Bone marrow aspirate smear — 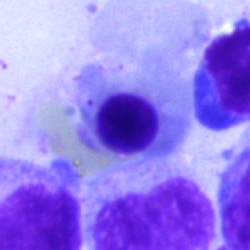 The cell shown is an erythroblast.